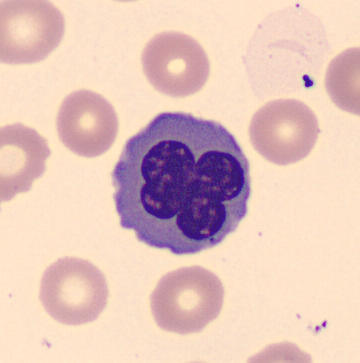
Cell = nucleated red cell. Acquisition: May-Grünwald-Giemsa-stained. Peripheral blood film. Automated cell imaging (CellaVision DM96).